Romanowsky stain · peripheral blood smear:
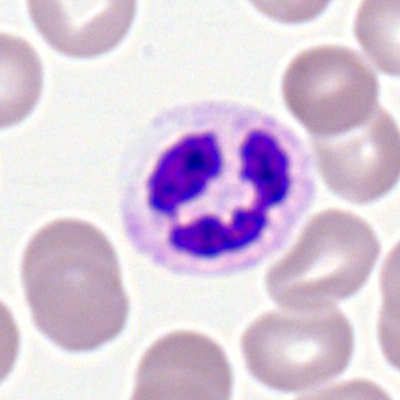

Specimen: peripheral blood film.
Classification: neutrophil (segmented).
Lineage: myeloid.